Bone marrow aspirate smear: 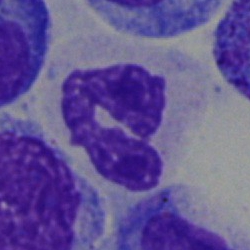
Cell — segmented neutrophil.